Bone marrow aspirate smear · image size 250×250.
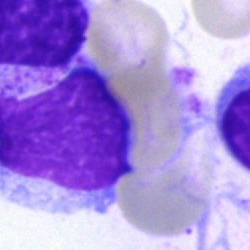 This is an artefact.